Bone marrow aspirate smear:
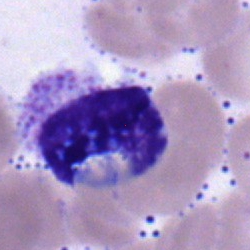
The cell shown is a polymorphonuclear neutrophil.